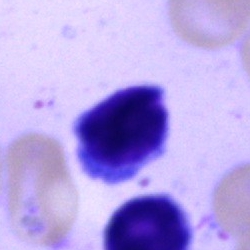
Specimen: bone marrow smear.
Classification: lymphocyte.
Lineage: lymphoid.